Brightfield microscopy, 40× oil immersion · bone marrow smear · Pappenheim-stained: 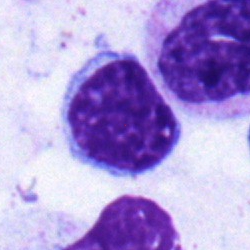Showing a lymphocyte.